Bone marrow aspirate smear · image size 250×250: 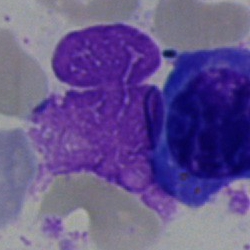

Artifact.